Cropped around one cell; bone marrow smear:
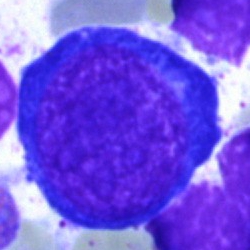 Specimen: bone marrow smear.
Cell type: pronormoblast.
Lineage: erythroid.